250×250. Bone marrow smear. Cell of interest centered in the field
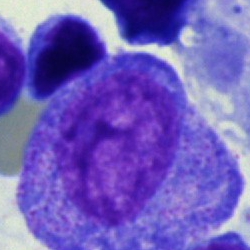

Showing a promyelocyte.